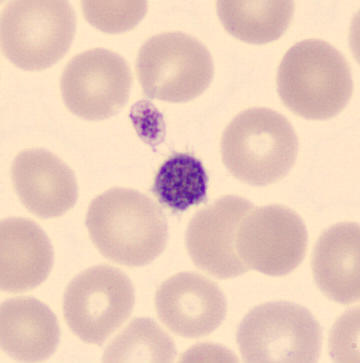
A thrombocyte. Image: Peripheral blood smear.